Peripheral blood smear
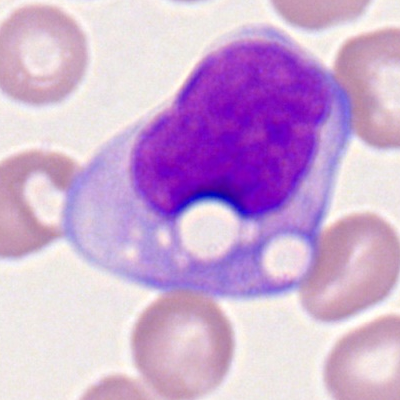 Cell type: monocyte.